Bone marrow aspirate smear
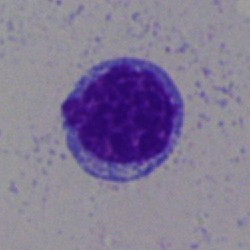

Cell: lymphocyte.